Bone marrow aspirate smear — 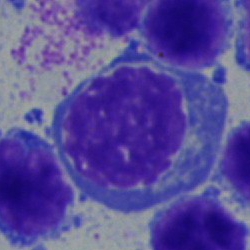

The cell shown is an erythroblast.